250×250 px · bone marrow smear.
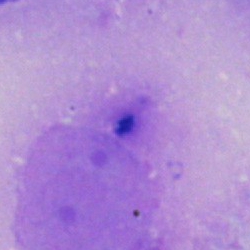

Morphological class — artefact.